Bone marrow smear: 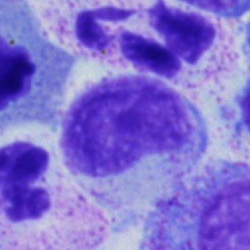

Morphology → metamyelocyte.